Bone marrow aspirate smear
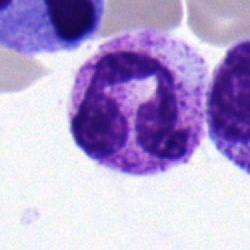 Morphological class: polymorphonuclear neutrophil.